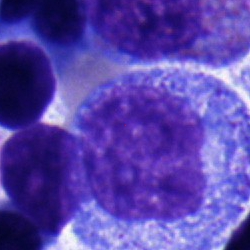

Classification — progranulocyte.